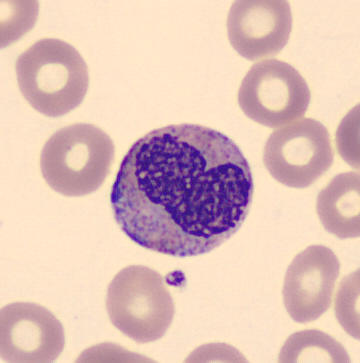Preparation: Peripheral blood film.
Q: What type of cell is this?
A: This is a metamyelocyte.